Single-cell crop · bone marrow aspirate smear — 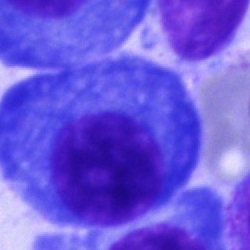{"cell_type": "plasmacyte"}